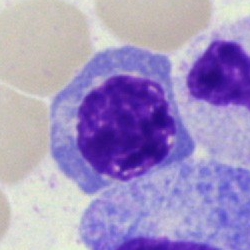A normoblast on a bone marrow smear.